Bone marrow aspirate smear.
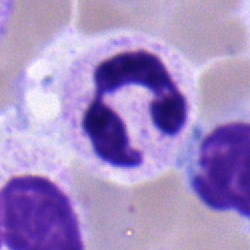Polymorphonuclear neutrophil.